Peripheral blood film:
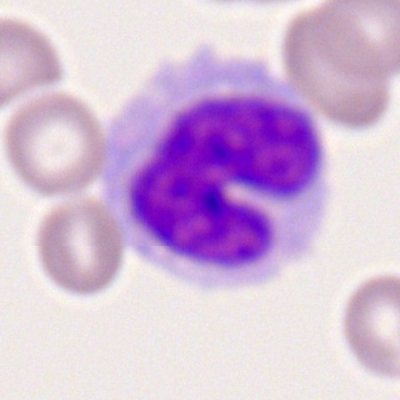Cell type = monocyte.